Bone marrow smear: 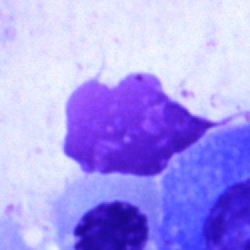
Morphological class = artifact.